Single-cell crop; bone marrow smear; May-Grünwald-Giemsa stain: 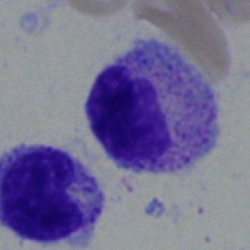Myelocyte.